Bone marrow smear — 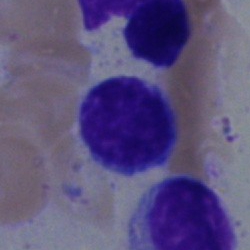The cell shown is a lymphocyte.